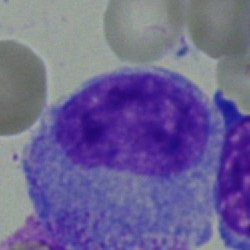
Single-cell crop from a bone marrow smear: myelocyte.